Bone marrow aspirate smear:
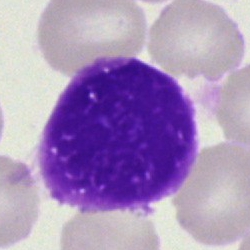 Cell = artifact.